Bone marrow aspirate smear · Pappenheim-stained · brightfield microscopy, 40× oil immersion
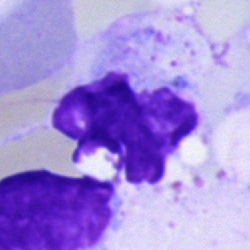
Classification = artefact.